May-Grünwald-Giemsa stain. 250×250. Bone marrow aspirate smear.
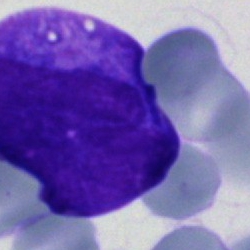 Specimen: bone marrow aspirate smear.
Morphological class: blast.